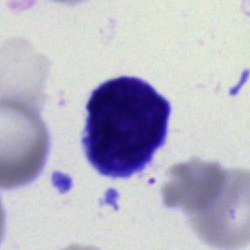

Q: What type of cell is this?
A: Blast.